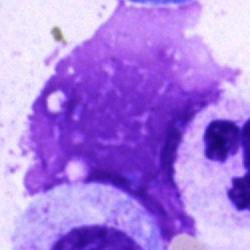

Q: What is shown here?
A: An artifact.